250 by 250 pixels. Bone marrow smear — 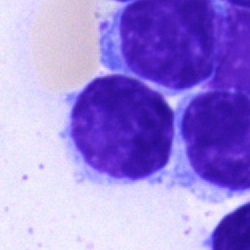
Specimen: bone marrow smear.
Classification: lymphocyte.
Lineage: lymphoid.